250×250 px; brightfield, 40× oil-immersion objective; bone marrow aspirate smear
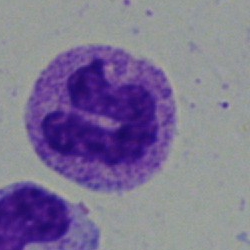 A polymorphonuclear neutrophil.